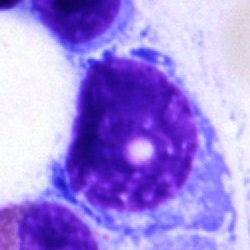
{"cell_type": "artifact"}